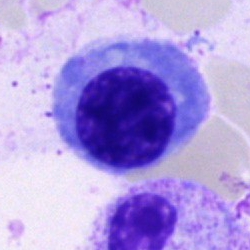 Erythroblast.